Bone marrow aspirate smear. Pappenheim-stained:
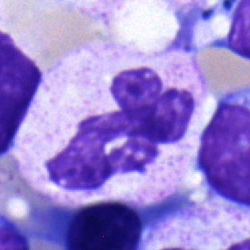

The classification is neutrophil (segmented).